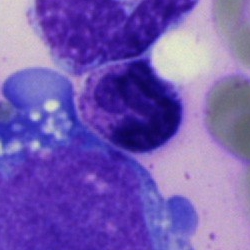
Morphology → segmented neutrophil.